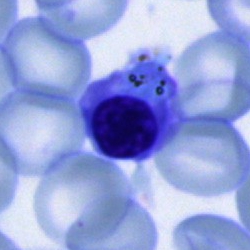

Specimen: bone marrow smear.
Cell type: erythroblast.
Lineage: erythroid.